Bone marrow aspirate smear: 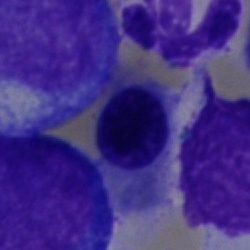

Specimen: bone marrow aspirate smear.
Cell: nucleated red blood cell.
Lineage: erythroid.